40× oil immersion; bone marrow aspirate smear: 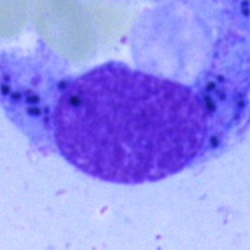
The cell is artefact.